Peripheral blood film · imaged on a CellaVision DM96 analyser:
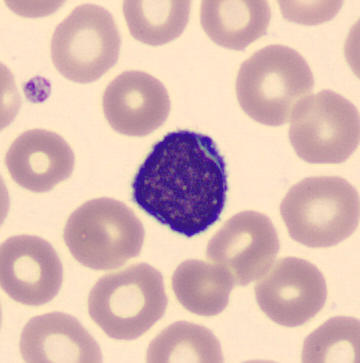 Classification — lymphocyte.